40× oil immersion. Bone marrow aspirate smear
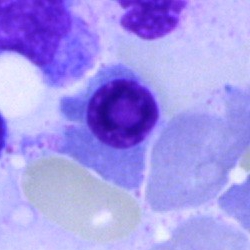Q: What is shown here?
A: It is a nucleated red blood cell.